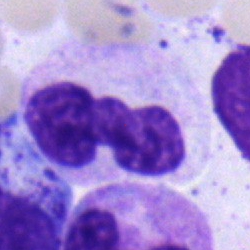Impression → neutrophil (segmented).